Single-cell crop. Bone marrow aspirate smear. MGG-stained
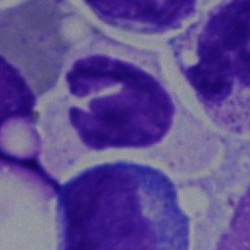
This is a segmented neutrophil.